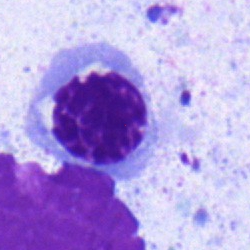Specimen: bone marrow smear.
Cell: erythroblast.
Lineage: erythroid.